Bone marrow smear — 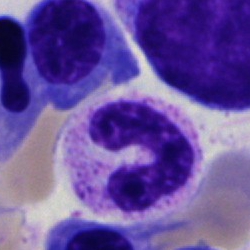 Morphology consistent with a neutrophil (band).